Bone marrow smear — 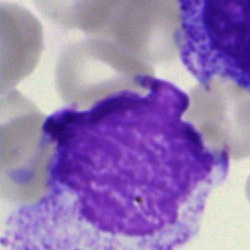The cell shown is an artifact.